Bone marrow smear:
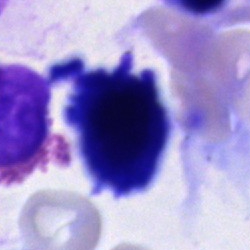

A plasmacyte.